Bone marrow smear — 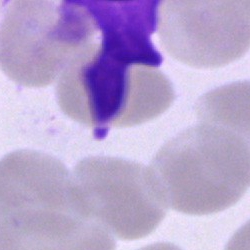
Morphology consistent with an artifact.